Bone marrow aspirate smear
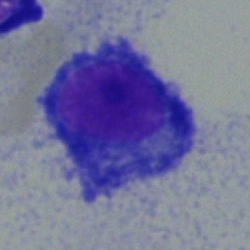
Morphology consistent with a plasma cell.